Image size 250×250; May-Grünwald-Giemsa stain; bone marrow aspirate smear
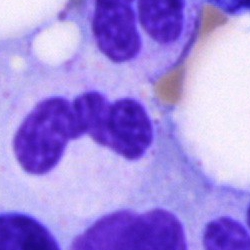 Polymorphonuclear neutrophil.